May-Grünwald-Giemsa/Pappenheim stain · 250 by 250 pixels · bone marrow smear: 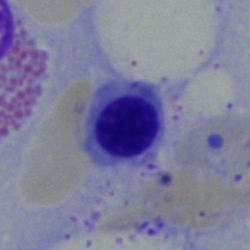

Classification = nucleated red blood cell.